Bone marrow smear: 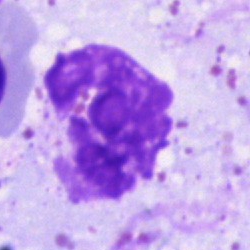 Classification = artifact.